Bone marrow smear:
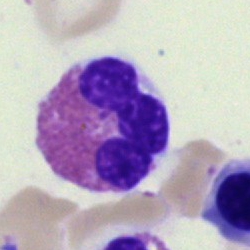
Specimen: bone marrow aspirate smear.
Cell type: eosinophil.
Lineage: myeloid.